Bone marrow aspirate smear — 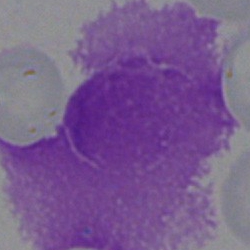 Cell at the center identified as an artifact.